100× objective, oil immersion; 400×400; peripheral blood film:
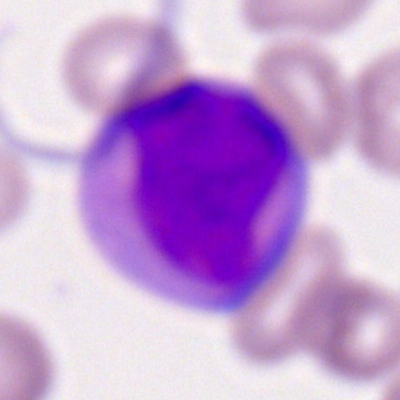
Myeloblast.